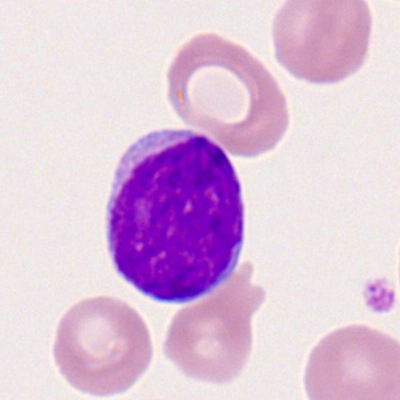{"cell_type": "typical lymphocyte", "lineage": "lymphoid"}